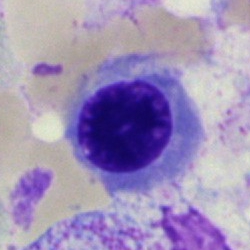Bone marrow aspirate smear, cell at the center — nucleated red cell.